Bone marrow aspirate smear · 250×250: 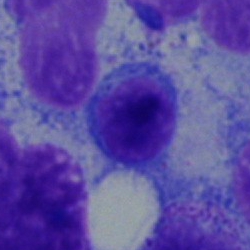
Impression — lymphocyte.